Image size 250×250. Brightfield microscopy, 40× oil immersion. Bone marrow aspirate smear.
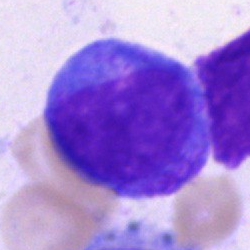
Cell = promyelocyte.